Bone marrow aspirate smear
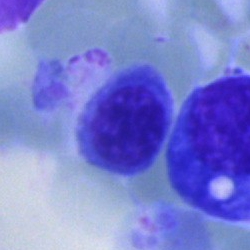
This is a normoblast.